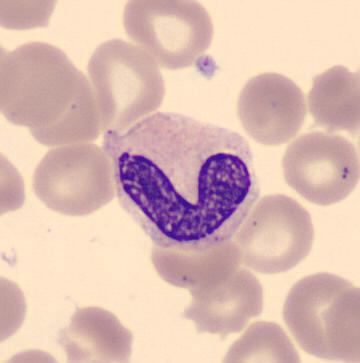

Showing a neutrophil (band).
Peripheral blood film.